Bone marrow aspirate smear.
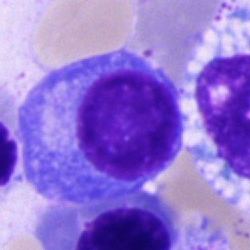
The classification is plasma cell.